Bone marrow smear:
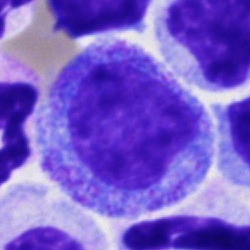 Specimen: bone marrow smear.
Cell type: promyelocyte.
Lineage: myeloid.